Peripheral blood smear; cell of interest centered in the field — 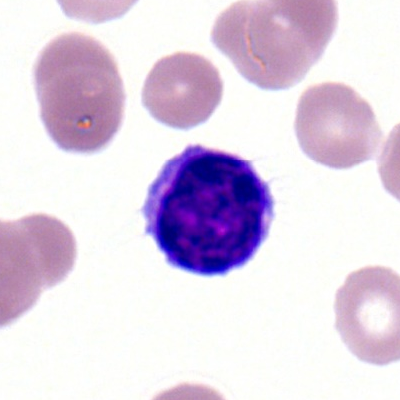Showing a lymphocyte.